250×250 px; bone marrow aspirate smear; 40× oil immersion: 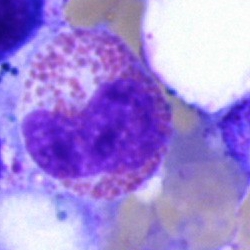 Morphology → eosinophilic granulocyte.